Field centered on one cell; bone marrow smear.
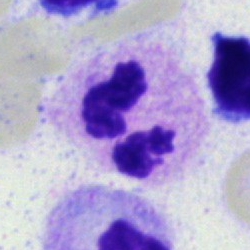

The morphological class is segmented neutrophil.